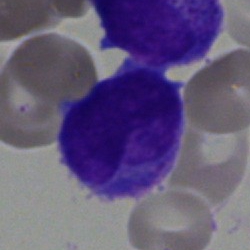Cell type: blast.